Bone marrow aspirate smear; May-Grünwald-Giemsa stain.
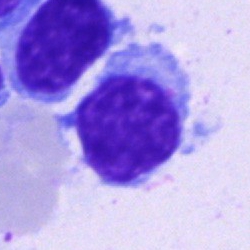 Impression → lymphocyte.